Bone marrow aspirate smear — 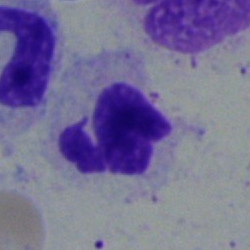
Morphology — neutrophil (segmented).